Bone marrow smear · 250 by 250 pixels — 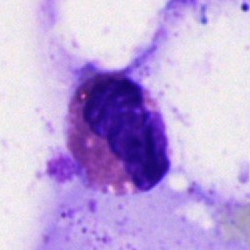

Q: Identify the cell.
A: This is an eosinophilic granulocyte.